Bone marrow aspirate smear:
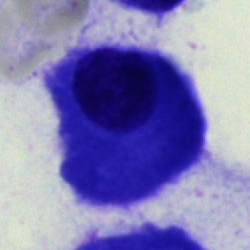
This is a plasma cell.